Bone marrow smear. Cropped around one cell: 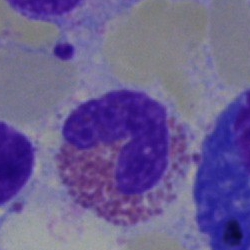

Specimen: bone marrow smear.
Classification: eosinophilic granulocyte.
Lineage: myeloid.